Bone marrow smear: 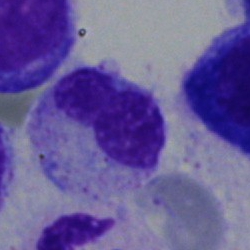Classification — band neutrophil.